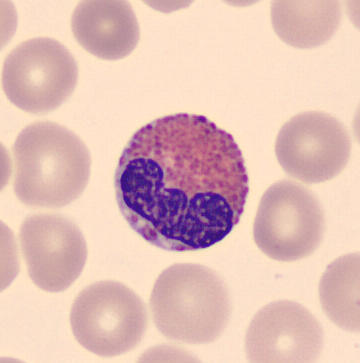Specimen: peripheral blood smear.
Cell type: eosinophil.

Image: Cropped around one cell.